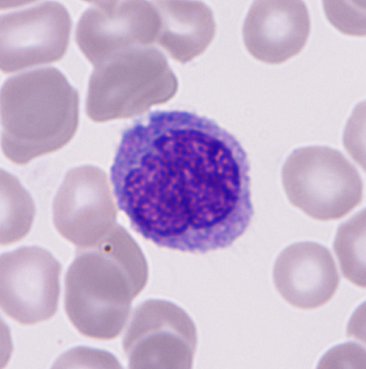 Image: Peripheral blood smear. {"cell_type": "monocyte"}